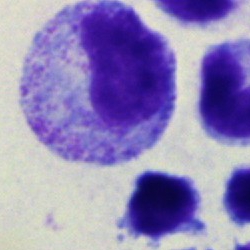
Q: What is the morphological classification of this cell?
A: It is a progranulocyte.